Bone marrow aspirate smear — 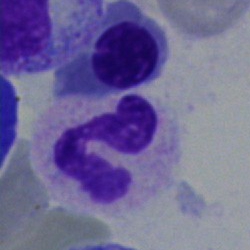 Classification: neutrophil (segmented).